Bone marrow aspirate smear — 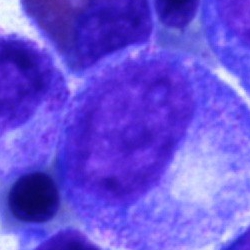

Progranulocyte.